Bone marrow smear
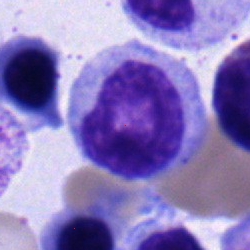
Showing a myelocyte.